Bone marrow smear — 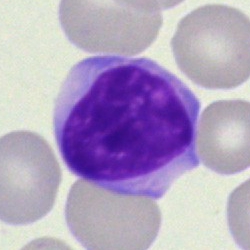
Cell type — lymphocyte.